MGG-stained. 250 by 250 pixels. Bone marrow smear:
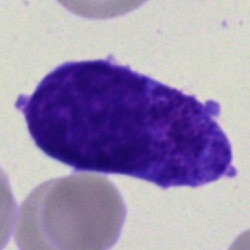Blast.